Brightfield, 40× oil-immersion objective. Bone marrow aspirate smear
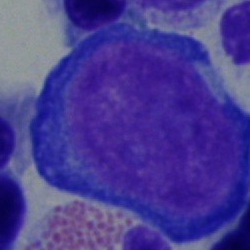 Pronormoblast.